Bone marrow aspirate smear:
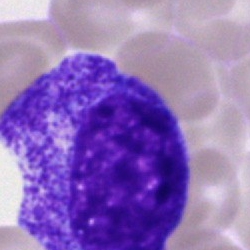 The classification is promyelocyte.